Bone marrow aspirate smear. Pappenheim-stained. 250×250 px — 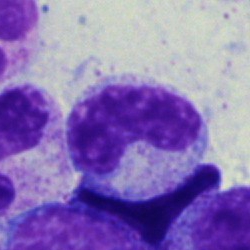 Cell at the center identified as a band neutrophil.